Bone marrow aspirate smear.
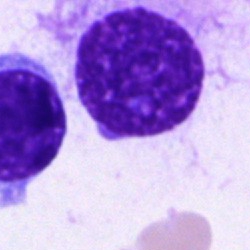 Impression — artefact.